250×250; bone marrow aspirate smear; 40× objective, oil immersion: 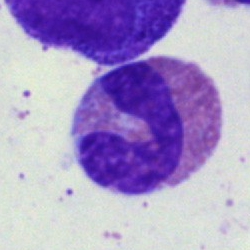
An eosinophil.